Bone marrow smear
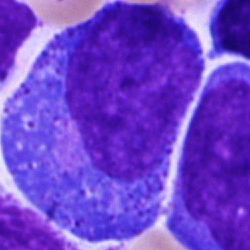

A promyelocyte.